MGG-stained; bone marrow aspirate smear.
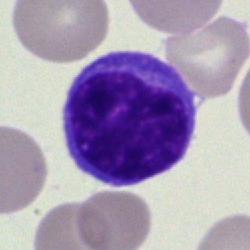

Morphology → blast.